Bone marrow aspirate smear:
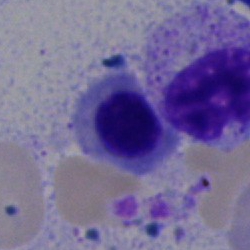 Q: What is the morphological classification of this cell?
A: An erythroblast.